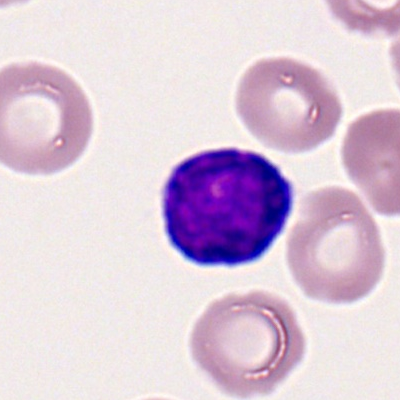

Single-cell crop from a peripheral blood smear: lymphocyte.